100× objective, oil immersion; peripheral blood film
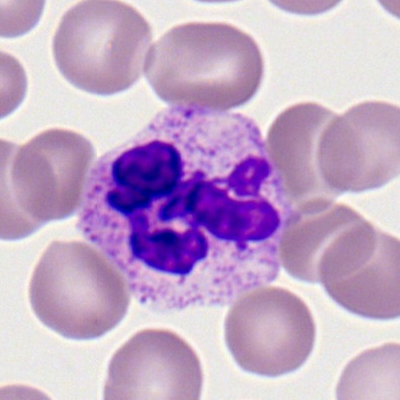 The cell shown is a neutrophil (segmented).